Bone marrow smear. Single-cell crop:
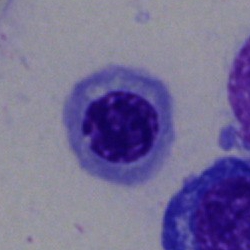
Cell — erythroblast.